May-Grünwald-Giemsa/Pappenheim stain. Bone marrow aspirate smear — 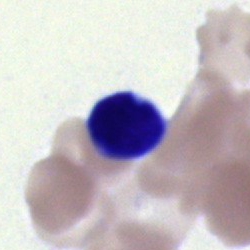 Cell = lymphocyte.